Peripheral blood film:
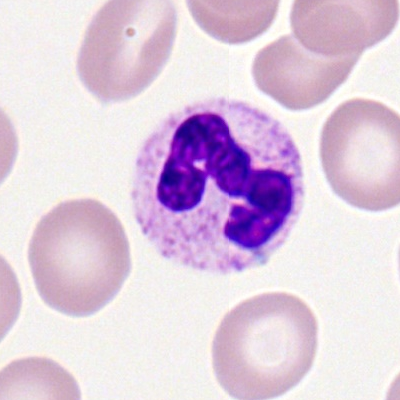Impression → polymorphonuclear neutrophil.